Single-cell crop · bone marrow aspirate smear — 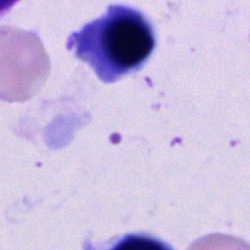
Q: What cell is this?
A: It is an unidentifiable cell.